Bone marrow aspirate smear; May-Grünwald-Giemsa/Pappenheim stain — 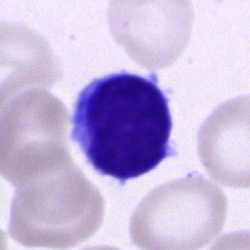Lymphocyte.